Bone marrow aspirate smear. 250×250 px:
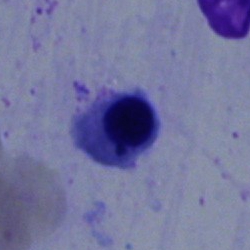

The classification is erythroblast.